Bone marrow aspirate smear:
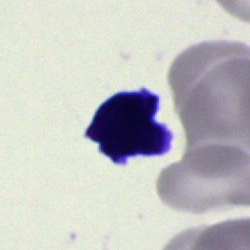

Cell at the center identified as an artefact.